Bone marrow aspirate smear:
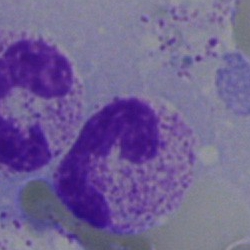 Specimen: bone marrow aspirate smear.
Classification: polymorphonuclear neutrophil.
Lineage: myeloid.